Bone marrow aspirate smear: 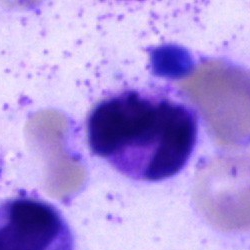

Showing a neutrophil (segmented).